Bone marrow smear: 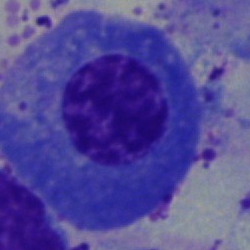

This is a plasmacyte.